MGG-stained; bone marrow aspirate smear — 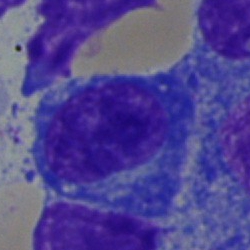

Classification — plasmacyte.